Romanowsky-stained · peripheral blood film
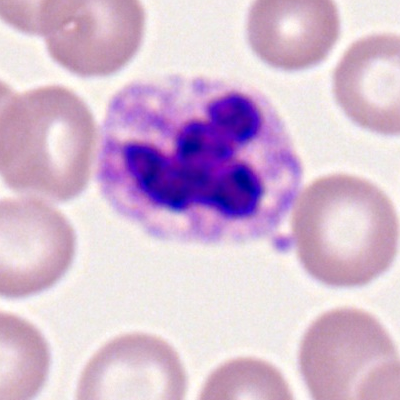A segmented neutrophil.